Bone marrow aspirate smear — 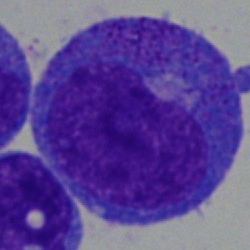
The cell type is progranulocyte.